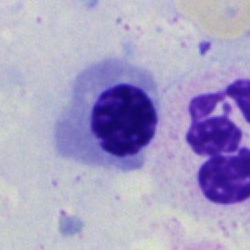 The morphological class is erythroblast.